Bone marrow aspirate smear; cell of interest centered in the field:
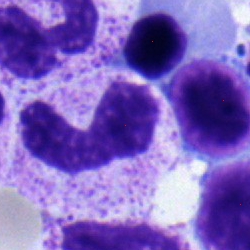 The cell is band neutrophil.